Bone marrow smear: 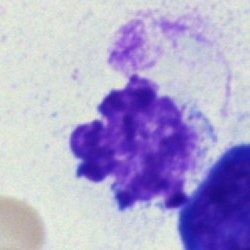
An artefact.